Bone marrow smear
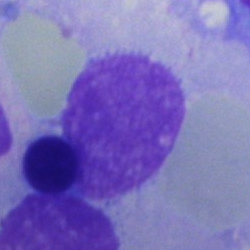 Cell at the center identified as an artifact.